Bone marrow smear
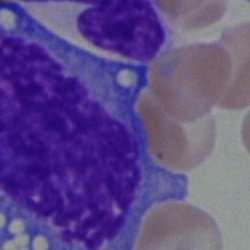

Q: What is shown here?
A: Blast.